250×250 px · bone marrow smear:
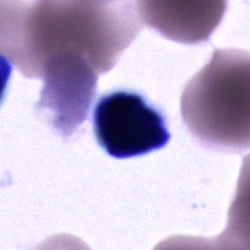 This is an unidentifiable cell.